Bone marrow aspirate smear.
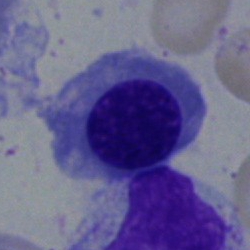
Specimen: bone marrow aspirate smear.
Cell: erythroblast.